Bone marrow aspirate smear. May-Grünwald-Giemsa/Pappenheim stain:
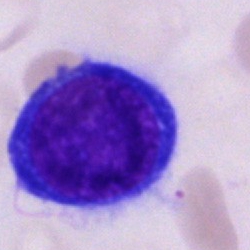Specimen: bone marrow aspirate smear.
Cell type: proerythroblast.
Lineage: erythroid.